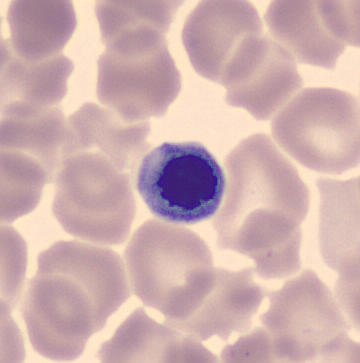

Peripheral blood smear; image size 360×363; imaged on a CellaVision DM96 analyser. The cell is erythroblast.